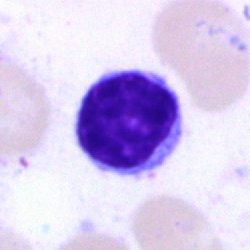
Morphological class: lymphocyte.